Bone marrow aspirate smear:
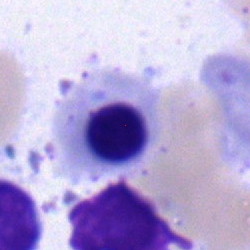Morphology consistent with a nucleated red cell.